Bone marrow smear. May-Grünwald-Giemsa/Pappenheim stain:
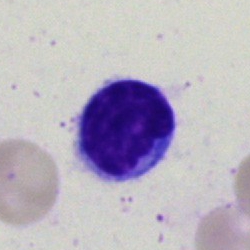

Lymphocyte.